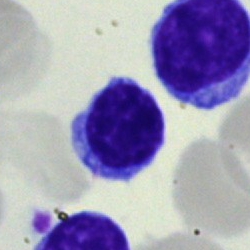 Q: Identify the cell.
A: It is a lymphocyte.